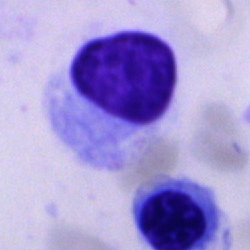 Single-cell crop from a bone marrow smear: artefact.